Bone marrow aspirate smear
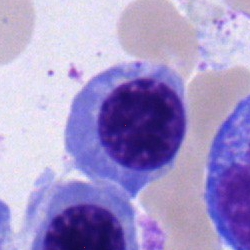

Cell — nucleated red blood cell.